Cell of interest centered in the field; brightfield microscopy, 40× oil immersion; bone marrow smear
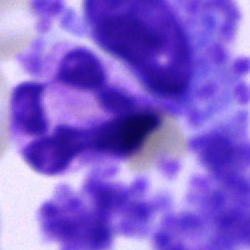
The cell shown is a segmented neutrophil.